Bone marrow smear — 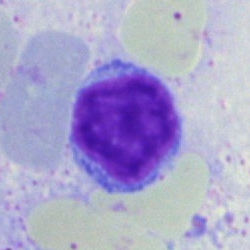Cell type — lymphocyte.